Bone marrow aspirate smear.
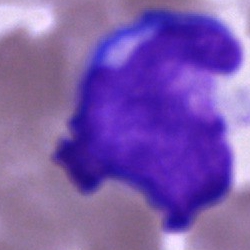
Morphology consistent with a blast cell.